Bone marrow aspirate smear
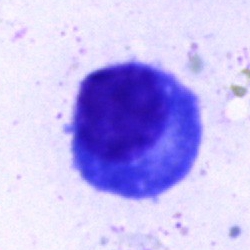Morphology — plasma cell.